Bone marrow aspirate smear:
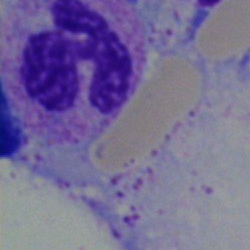
Cell = neutrophil (segmented).